May-Grünwald-Giemsa stain. Cropped around one cell. Bone marrow aspirate smear.
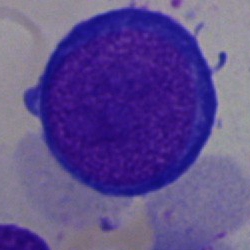Showing a proerythroblast.